Bone marrow smear
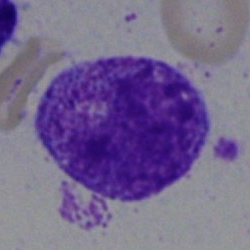
Q: What type of cell is this?
A: This is a metamyelocyte.